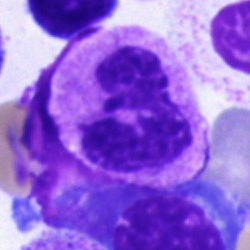Cell type — polymorphonuclear neutrophil.